Peripheral blood film:
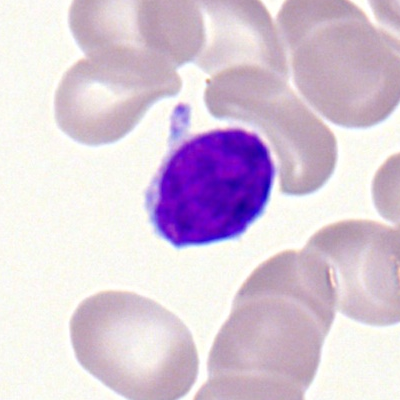Typical lymphocyte.